Bone marrow smear · 250×250 px.
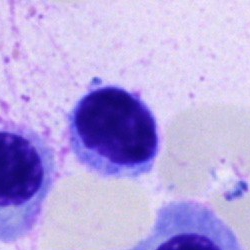Specimen: bone marrow aspirate smear.
Morphological class: lymphocyte.